Bone marrow aspirate smear
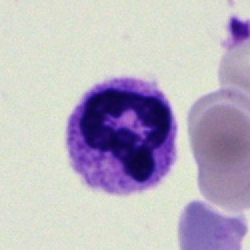 This is a neutrophil (segmented).